Bone marrow smear — 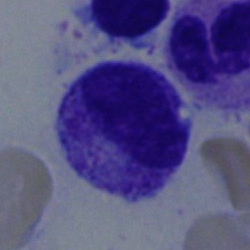

A myelocyte.